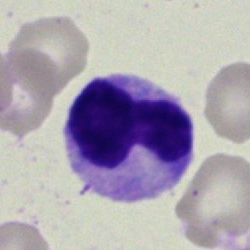
Specimen: bone marrow aspirate smear.
Classification: band-form neutrophil.
Lineage: myeloid.